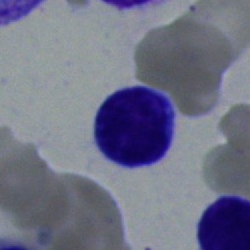
Morphology — lymphocyte.